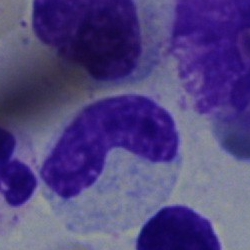

Specimen: bone marrow aspirate smear.
Cell: band neutrophil.
Lineage: myeloid.